Bone marrow aspirate smear: 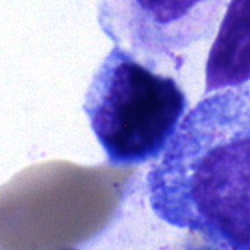 Q: What is the morphological classification of this cell?
A: It is a lymphocyte.